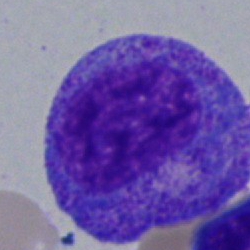
Impression → progranulocyte.